Romanowsky stain; brightfield, 100× oil-immersion objective; peripheral blood smear: 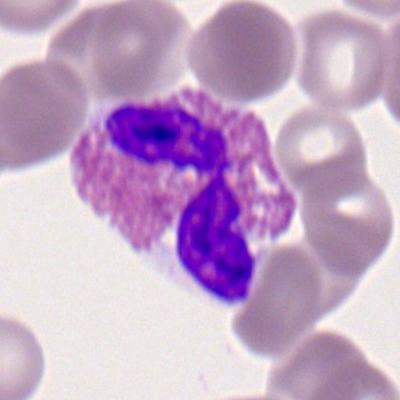 Classification = eosinophil.